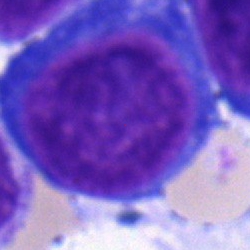
Pronormoblast.